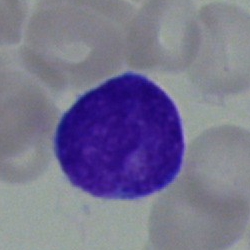
The morphological class is blast cell.